Bone marrow smear · Pappenheim-stained:
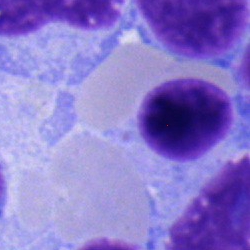

Morphology consistent with a lymphocyte.